Bone marrow aspirate smear; brightfield microscopy, 40× oil immersion
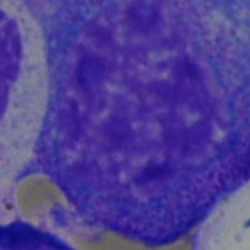

Q: Identify the cell.
A: A progranulocyte.